Bone marrow aspirate smear — 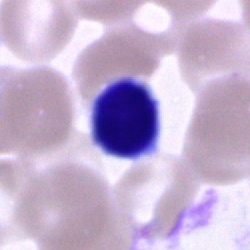Showing a lymphocyte.